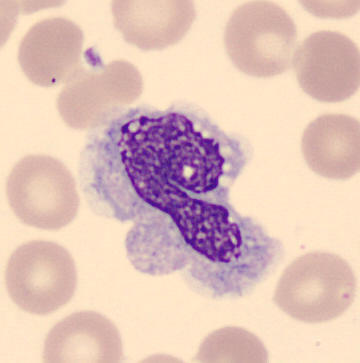

Acquisition: Peripheral blood smear. The cell is monocyte.